Bone marrow smear · field centered on one cell · Pappenheim-stained: 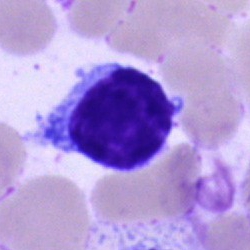
Q: What cell is this?
A: It is a lymphocyte.